Bone marrow aspirate smear: 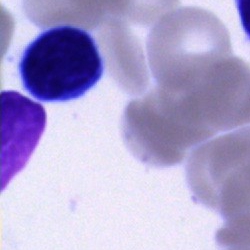
Q: Identify the cell.
A: It is a lymphocyte.